Bone marrow aspirate smear:
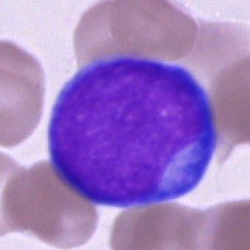

Cell type: blast.